Bone marrow aspirate smear
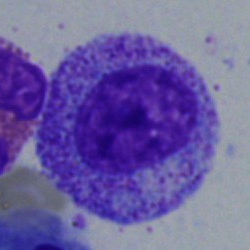 Morphological class: myelocyte.